Bone marrow smear
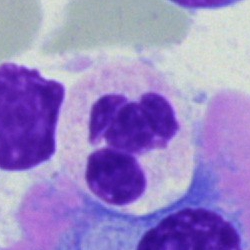 Classification: polymorphonuclear neutrophil.